250 by 250 pixels · bone marrow smear:
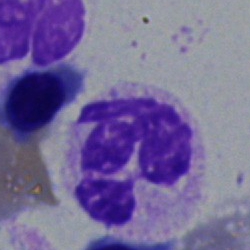
Cell = polymorphonuclear neutrophil.